Bone marrow aspirate smear:
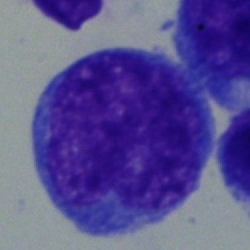

Cell at the center identified as a blast.